Brightfield, 40× oil-immersion objective · bone marrow aspirate smear: 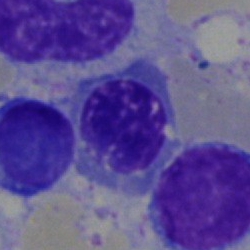

Specimen: bone marrow aspirate smear.
Morphological class: nucleated red cell.